Cell of interest centered in the field. Bone marrow aspirate smear — 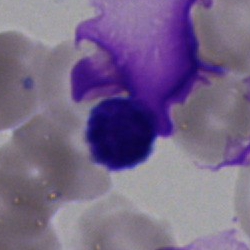Cell type = lymphocyte.